Bone marrow smear; Pappenheim-stained:
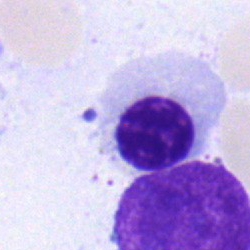Specimen: bone marrow smear.
Cell type: nucleated red blood cell.